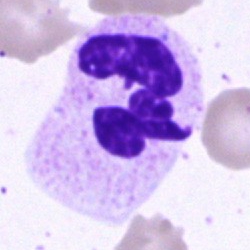This is a polymorphonuclear neutrophil.